Bone marrow smear: 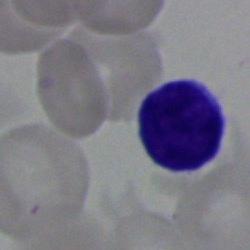 A lymphocyte.